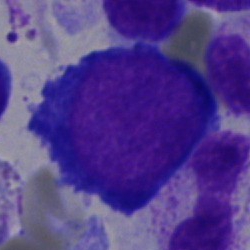
Q: What cell is this?
A: A pronormoblast.